Bone marrow smear. Pappenheim-stained. Cropped around one cell.
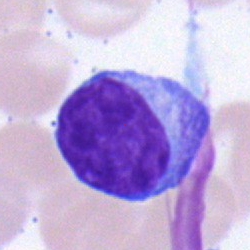{"cell_type": "lymphocyte"}